Peripheral blood smear · Romanowsky-type stain · brightfield, 100× oil-immersion objective:
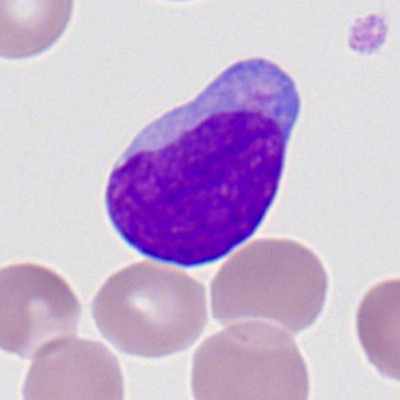 Showing a myeloid blast.